Bone marrow aspirate smear — 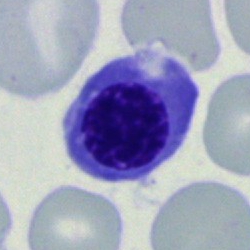
The cell shown is an erythroblast.